Bone marrow aspirate smear:
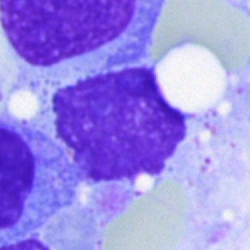Q: What is shown here?
A: It is an artifact.